Bone marrow aspirate smear · image size 250×250 · 40× objective, oil immersion: 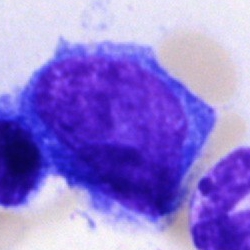

Specimen: bone marrow smear.
Cell type: blast.